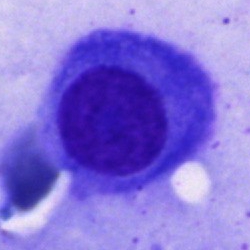

A plasma cell.